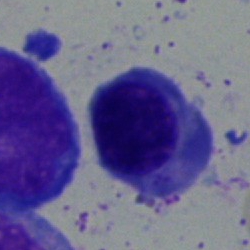 {"cell_type": "normoblast"}